Cell of interest centered in the field; bone marrow smear
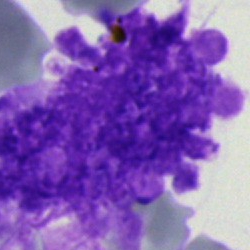Impression — artefact.